Bone marrow aspirate smear.
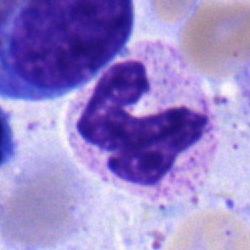Q: What is the morphological classification of this cell?
A: A segmented neutrophil.